Pappenheim-stained · bone marrow aspirate smear: 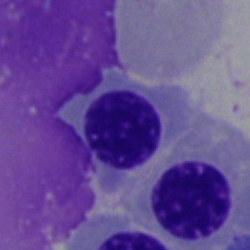Specimen: bone marrow aspirate smear.
Classification: normoblast.
Lineage: erythroid.